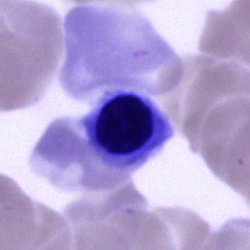
A nucleated red blood cell.